Bone marrow smear.
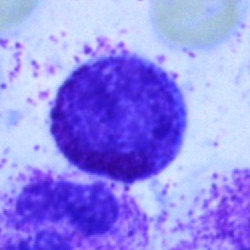 Morphological class — lymphocyte.